Bone marrow smear
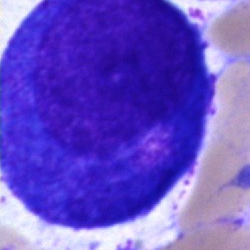
The cell is promyelocyte.